Bone marrow smear · Pappenheim-stained.
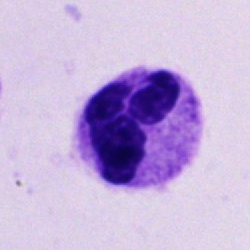 Impression — segmented neutrophil.